Bone marrow aspirate smear: 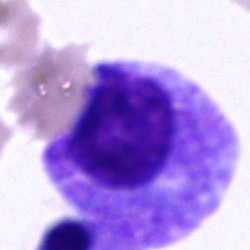Progranulocyte.